Peripheral blood film — 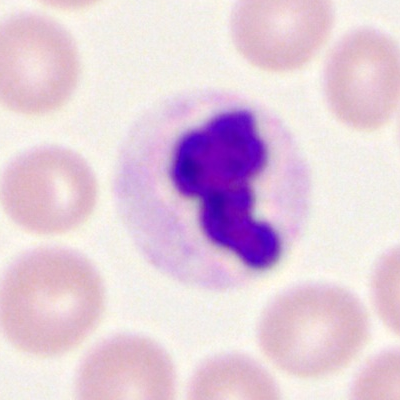

Morphology consistent with a neutrophil (segmented).